Bone marrow smear
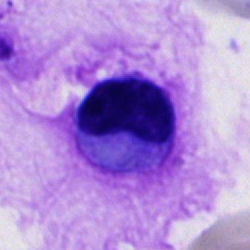
This is an artifact.